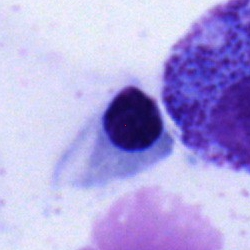

Cell: normoblast.